Bone marrow aspirate smear — 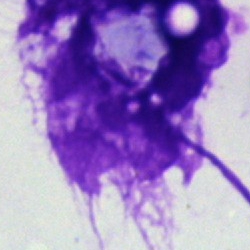
Showing an artifact.